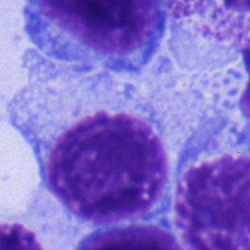

Specimen: bone marrow smear.
Cell: lymphocyte.
Lineage: lymphoid.